Bone marrow smear
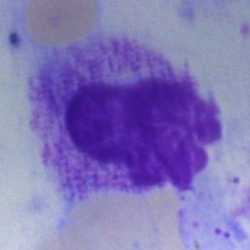The cell shown is an artifact.